Bone marrow aspirate smear: 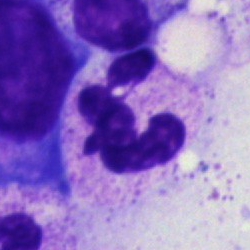Impression — segmented neutrophil.